Bone marrow smear — 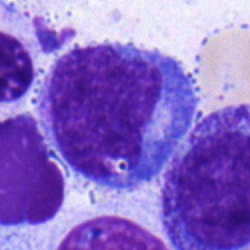 Morphology consistent with a monocyte.